Brightfield, 40× oil-immersion objective; bone marrow aspirate smear.
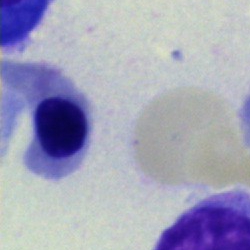
Classification: erythroblast.